Brightfield, 40× oil-immersion objective · bone marrow smear
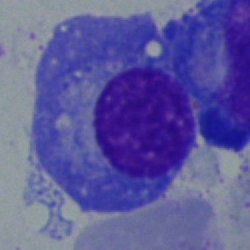

This is a plasma cell.